MGG-stained · bone marrow aspirate smear: 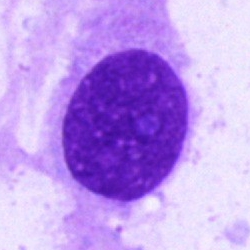 A plasma cell.